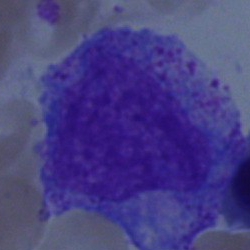
Cell = promyelocyte.